Bone marrow smear
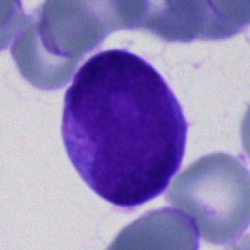Q: What type of cell is this?
A: Blast.